Bone marrow smear:
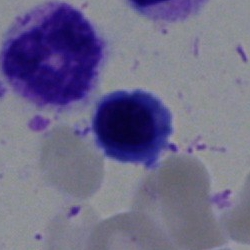This is a nucleated red cell.